Bone marrow aspirate smear; brightfield, 40× oil-immersion objective
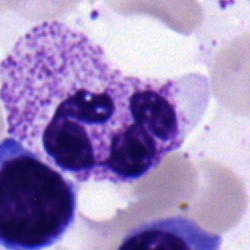 Morphology consistent with a neutrophil (band).